Peripheral blood smear.
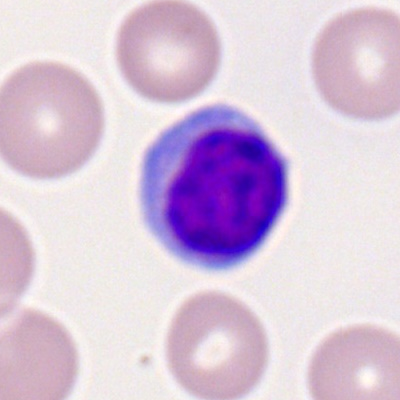

Cell at the center identified as a typical lymphocyte.